250 by 250 pixels; bone marrow aspirate smear.
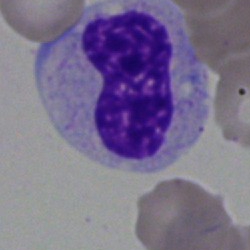
Q: What cell is this?
A: Band-form neutrophil.